Pappenheim-stained. 40× objective, oil immersion. Bone marrow smear
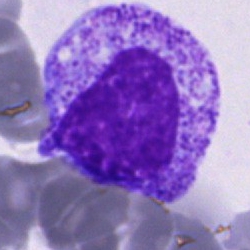 Progranulocyte.